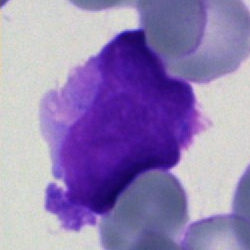 Cell type = blast cell.